Field centered on one cell. Bone marrow smear. Pappenheim-stained — 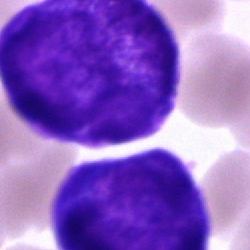

Cell type: blast cell.